Single-cell crop; bone marrow smear:
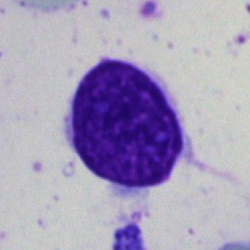
The cell is artifact.